Bone marrow smear; 40× oil immersion — 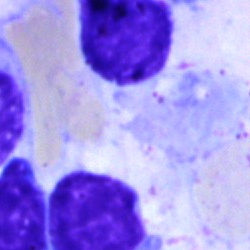 Morphology → artefact.